Bone marrow aspirate smear.
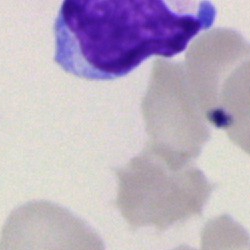

Morphology consistent with a lymphocyte.